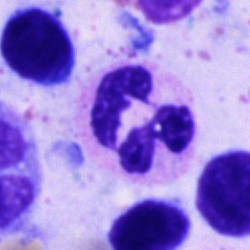
Classification — neutrophil (segmented).